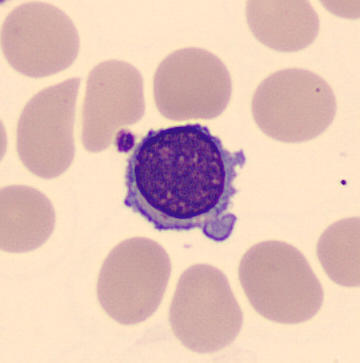
Morphology consistent with a lymphocyte. Image: Peripheral blood smear.